Bone marrow aspirate smear:
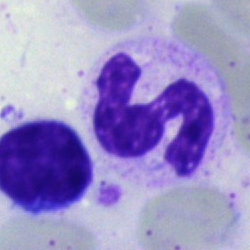The cell shown is a polymorphonuclear neutrophil.